Bone marrow aspirate smear — 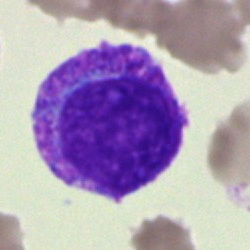

The cell shown is a myelocyte.